Bone marrow smear: 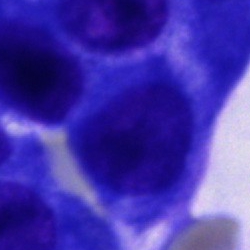
Classification: cell not matching the other categories.